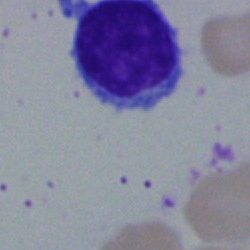 Specimen: bone marrow aspirate smear.
Cell: lymphocyte.
Lineage: lymphoid.